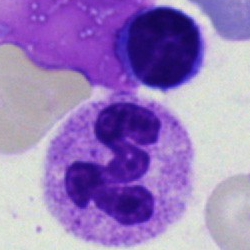 Morphological class = polymorphonuclear neutrophil.